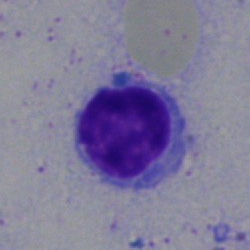 Morphology → lymphocyte.